Peripheral blood smear. Romanowsky-stained:
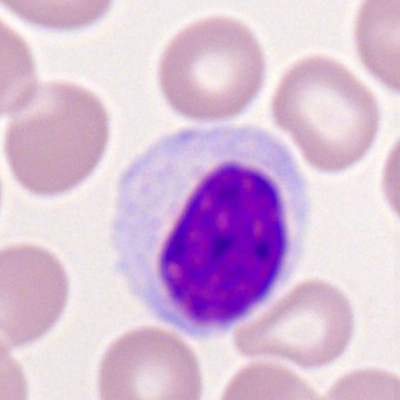

Specimen: peripheral blood smear.
Classification: typical lymphocyte.
Lineage: lymphoid.